Bone marrow smear. MGG-stained. Single-cell crop
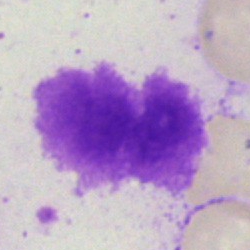 This is an artifact.